Peripheral blood film.
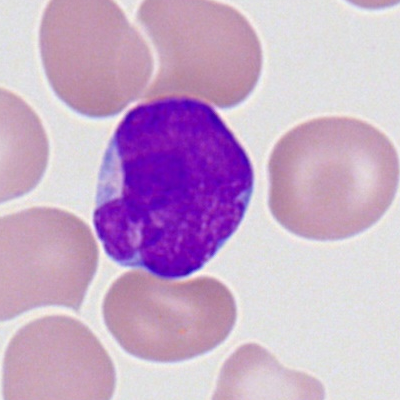

Specimen: peripheral blood film.
Morphological class: myeloblast.